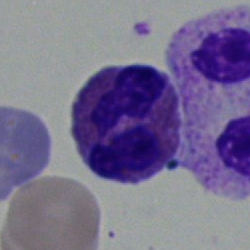 This is an eosinophilic granulocyte.